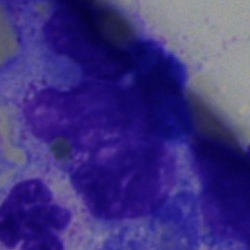
Impression → artefact.